MGG-stained. Bone marrow smear — 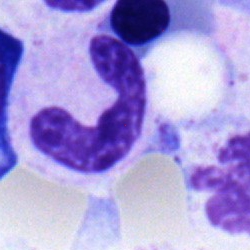

Q: What type of cell is this?
A: Neutrophil (band).